Bone marrow smear
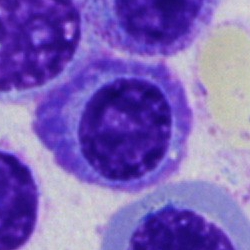
Showing a plasma cell.